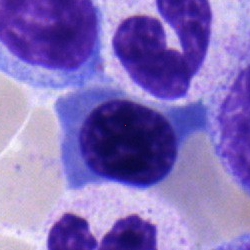 Bone marrow smear showing an erythroblast.